Bone marrow smear; image size 250×250: 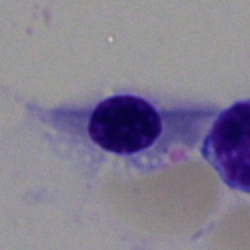
Showing a nucleated red cell.